Pappenheim-stained. Bone marrow aspirate smear.
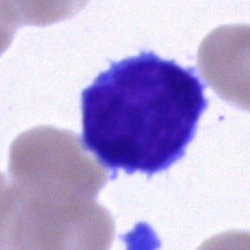 Specimen: bone marrow smear.
Cell type: lymphocyte.
Lineage: lymphoid.